Bone marrow aspirate smear; cropped around one cell: 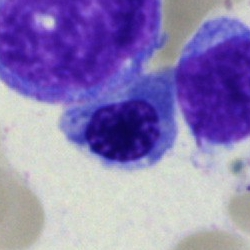Erythroblast.